Peripheral blood film.
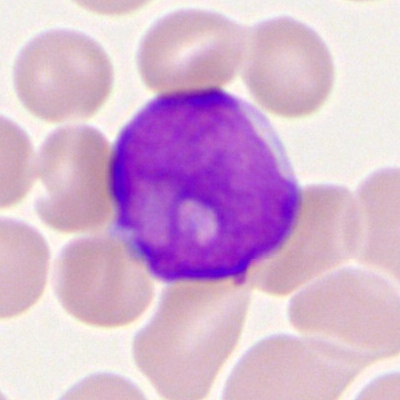
Specimen: peripheral blood smear.
Morphological class: myeloid blast.
Lineage: myeloid.